Pappenheim-stained; bone marrow aspirate smear: 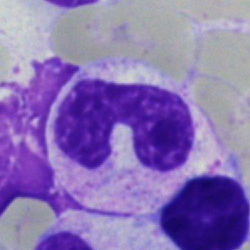This is a band neutrophil.